Bone marrow smear — 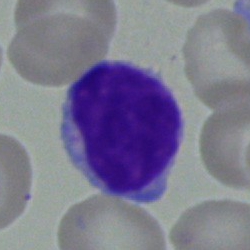 {"cell_type": "lymphocyte", "lineage": "lymphoid"}